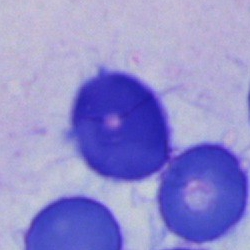 Q: Identify the cell.
A: This is an unidentifiable cell.